Bone marrow aspirate smear:
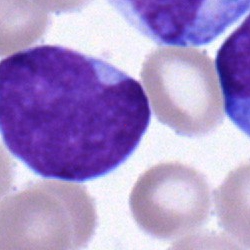
Cell type: blast cell.